40× objective, oil immersion · bone marrow aspirate smear · image size 250×250 — 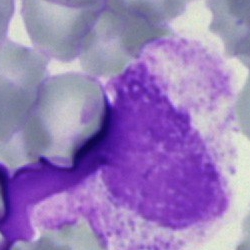Q: What is shown here?
A: An artifact.